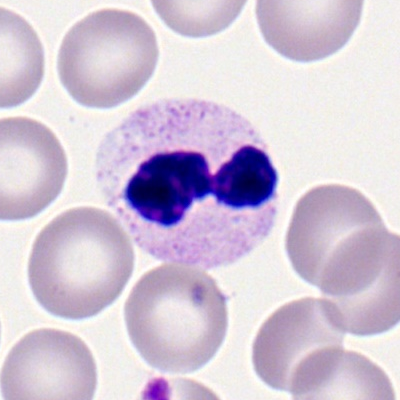

Peripheral blood film, cell at the center — neutrophil (segmented).